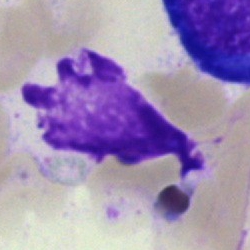
Showing an artifact.